Brightfield, 40× oil-immersion objective. Bone marrow smear
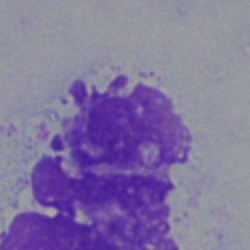Morphology → artifact.